Bone marrow smear
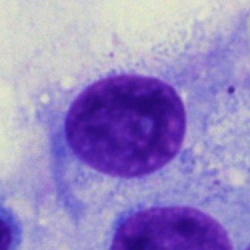 This is an artefact.